Bone marrow aspirate smear — 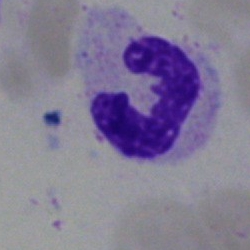 Morphology consistent with a neutrophil (segmented).